Bone marrow aspirate smear
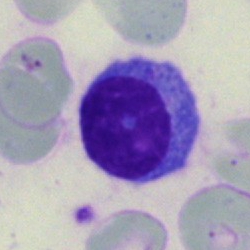Q: What type of cell is this?
A: Lymphocyte.